Bone marrow aspirate smear. May-Grünwald-Giemsa stain
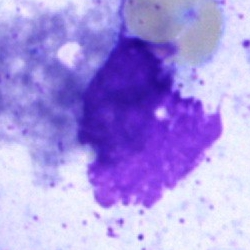
Q: What is shown here?
A: This is an artefact.